Bone marrow smear: 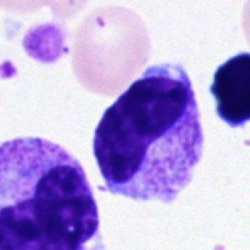 This is a band-form neutrophil.